Bone marrow smear:
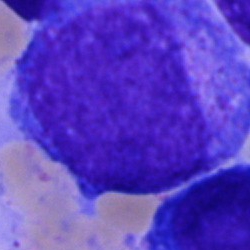Cell at the center identified as a promyelocyte.